Bone marrow smear: 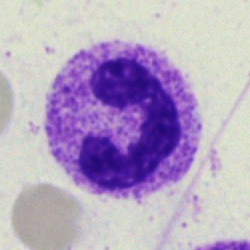

This is a polymorphonuclear neutrophil.